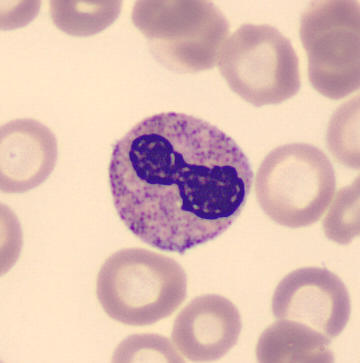 Peripheral blood film. Cell of interest centered in the field. CellaVision DM96. Cell type — band-form neutrophil.